Bone marrow aspirate smear.
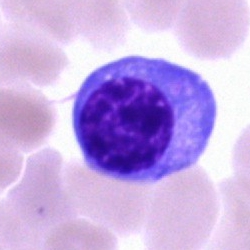

A nucleated red blood cell.